Bone marrow aspirate smear
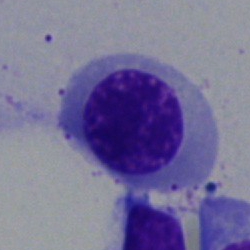Q: What is shown here?
A: It is a normoblast.